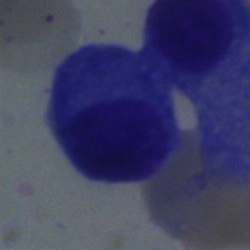
Morphological class = plasmacyte.